Brightfield microscopy, 40× oil immersion. Bone marrow aspirate smear.
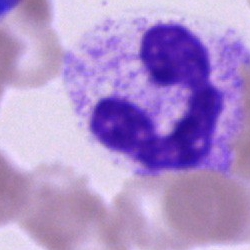
A polymorphonuclear neutrophil.